Bone marrow aspirate smear:
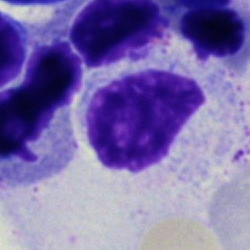 This is an artifact.